Bone marrow aspirate smear; Pappenheim-stained
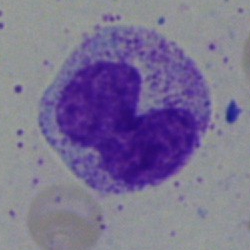

The cell shown is a band-form neutrophil.